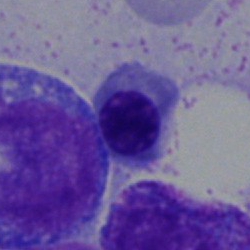 A normoblast on a bone marrow smear.